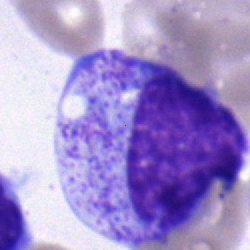 Cell at the center identified as a promyelocyte.